Bone marrow smear:
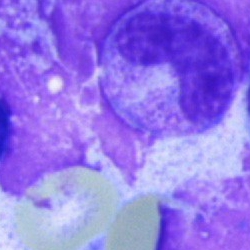
Q: What is the morphological classification of this cell?
A: Band-form neutrophil.